Bone marrow aspirate smear:
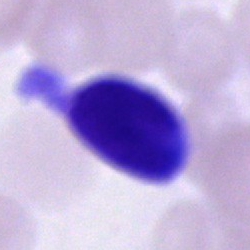

Showing an unidentifiable cell.